Peripheral blood smear — 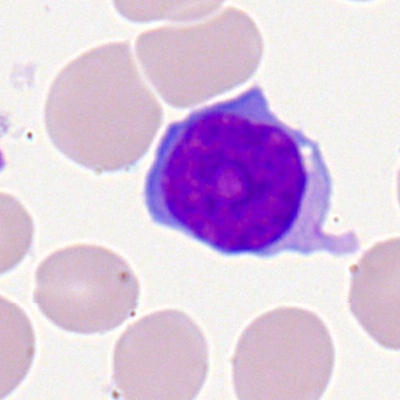
Morphology — lymphocyte.